Bone marrow aspirate smear: 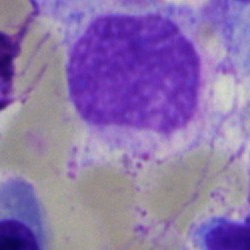An artifact.